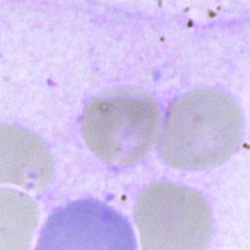Morphology — artefact.